Bone marrow aspirate smear
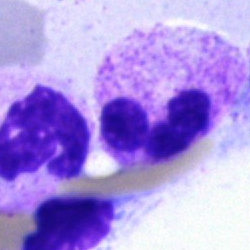Morphology consistent with a polymorphonuclear neutrophil.